Bone marrow aspirate smear — 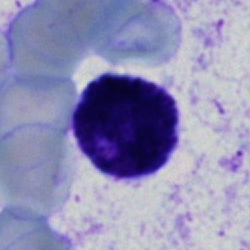Impression — lymphocyte.